Bone marrow aspirate smear.
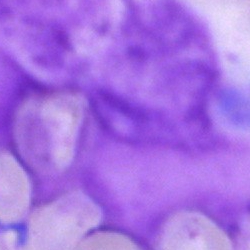

The cell shown is an artefact.